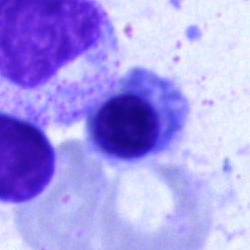
Specimen: bone marrow smear.
Classification: erythroblast.